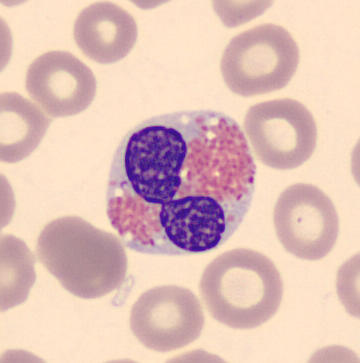 Acquisition: Peripheral blood smear. Automated cell imaging (CellaVision DM96).
Q: Identify the cell.
A: Eosinophil.